Bone marrow aspirate smear — 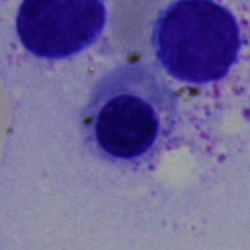Morphological class — nucleated red blood cell.